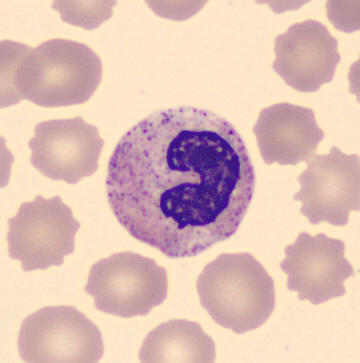 Cell type = band neutrophil.
Peripheral blood smear.